Bone marrow aspirate smear
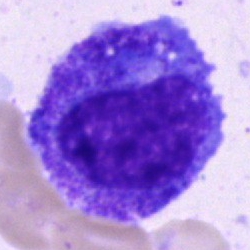Cell = progranulocyte.